Bone marrow smear
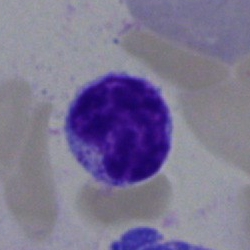

Q: What type of cell is this?
A: It is a lymphocyte.